Bone marrow aspirate smear — 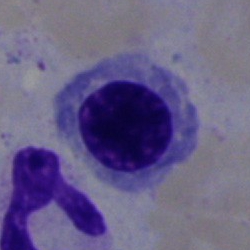
A nucleated red blood cell.